Bone marrow aspirate smear: 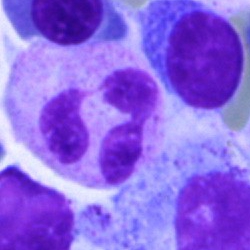 Specimen: bone marrow smear.
Morphological class: polymorphonuclear neutrophil.